Brightfield microscopy, 40× oil immersion · bone marrow smear · cell of interest centered in the field.
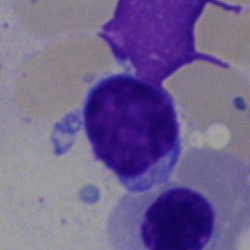 Cell at the center identified as a lymphocyte.